Peripheral blood film:
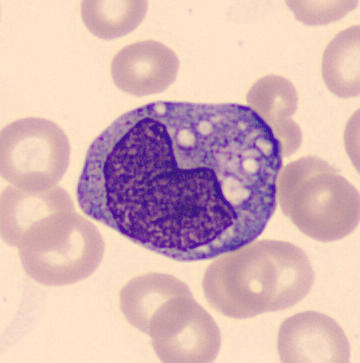Impression — monocyte.